Bone marrow smear: 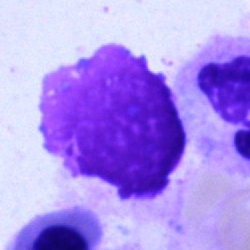Morphology consistent with an artefact.